Pappenheim-stained; bone marrow aspirate smear; 250×250.
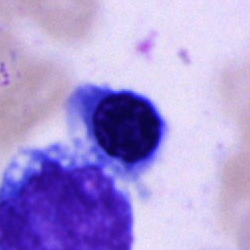Showing a nucleated red cell.